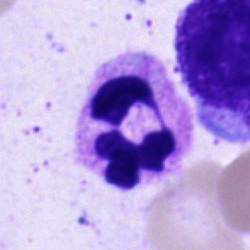Single-cell crop from a bone marrow smear: segmented neutrophil.